Bone marrow aspirate smear:
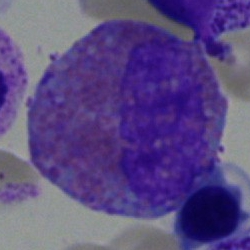 The cell shown is an eosinophilic granulocyte.